Peripheral blood smear; cell of interest centered in the field — 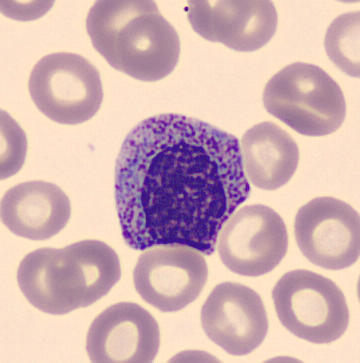 Cell: myelocyte.